Bone marrow smear.
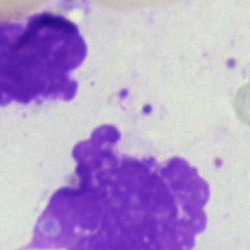Morphology consistent with an artefact.